Bone marrow aspirate smear.
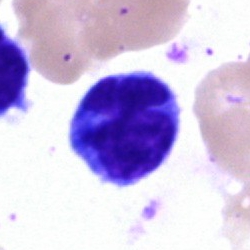Morphology → lymphocyte.